Brightfield microscopy, 40× oil immersion · field centered on one cell · bone marrow aspirate smear — 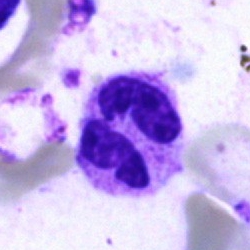

This is a polymorphonuclear neutrophil.